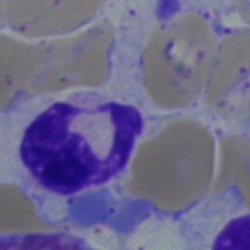 {"cell_type": "neutrophil (segmented)", "lineage": "myeloid"}